Bone marrow aspirate smear: 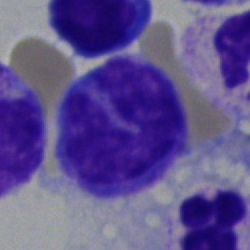
Classification: monocyte.